Bone marrow aspirate smear:
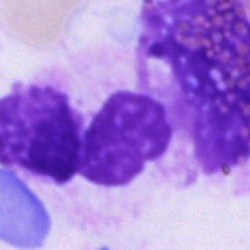 Cell at the center identified as an artifact.